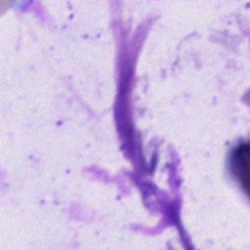 Q: What is shown here?
A: This is an artefact.